Cell of interest centered in the field. Bone marrow aspirate smear — 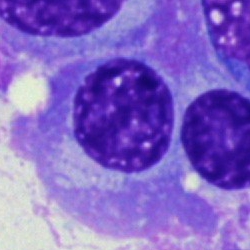Morphological class = plasmacyte.